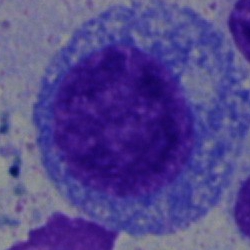A promyelocyte.